Bone marrow aspirate smear.
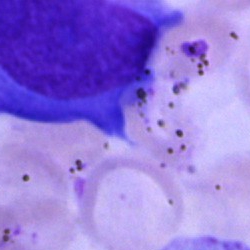This is a blast.